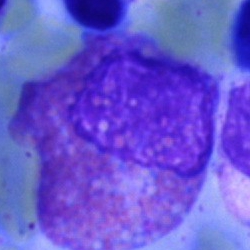Q: What cell is this?
A: This is an eosinophil.